Peripheral blood smear
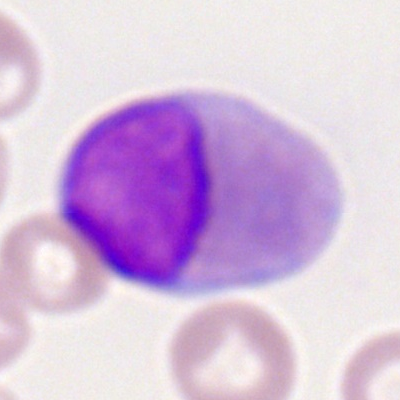A myeloblast.